360×363; peripheral blood smear.
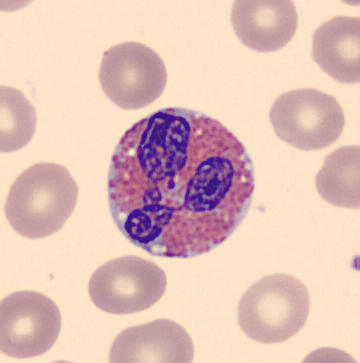

Morphology — eosinophil.